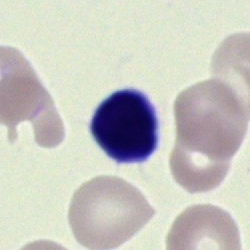
Bone marrow smear showing a lymphocyte.